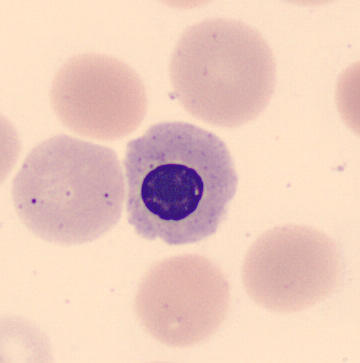 Preparation: Peripheral blood film. Morphology consistent with a nucleated red cell.